Bone marrow aspirate smear. Field centered on one cell
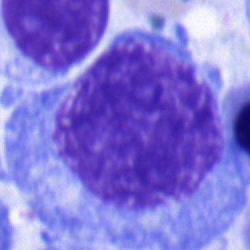 The cell type is progranulocyte.